40× objective, oil immersion; bone marrow smear; 250 by 250 pixels: 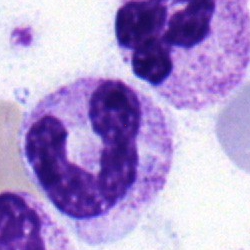 Specimen: bone marrow aspirate smear.
Cell type: band neutrophil.
Lineage: myeloid.